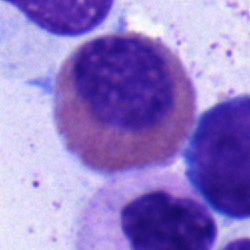 Specimen: bone marrow smear.
Morphological class: eosinophil.
Lineage: myeloid.